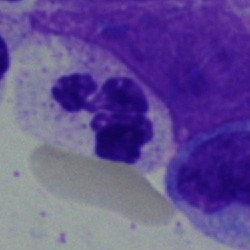The cell shown is a neutrophil (segmented).